Pappenheim-stained; single-cell crop; bone marrow aspirate smear
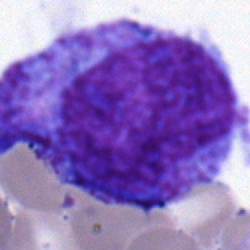

Q: Which cell type is shown here?
A: Progranulocyte.